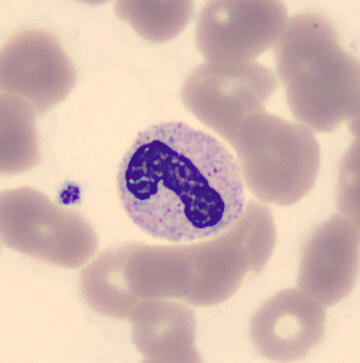Peripheral blood smear.

Identified as a stab cell.